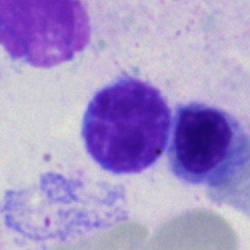
Impression — plasma cell.